250×250 px; bone marrow aspirate smear; brightfield microscopy, 40× oil immersion:
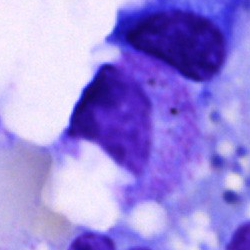 An artefact.